Bone marrow aspirate smear.
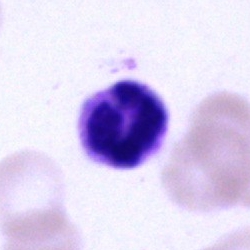Neutrophil (segmented).